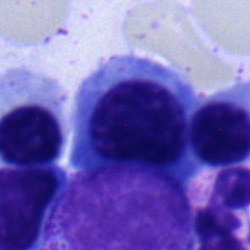

The morphological class is lymphocyte.